Bone marrow aspirate smear — 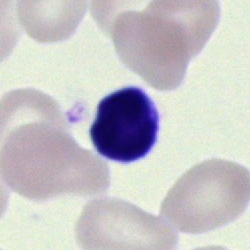Cell at the center identified as a lymphocyte.